Bone marrow aspirate smear: 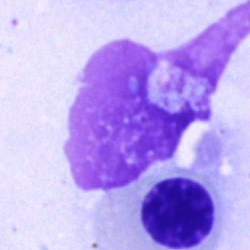
Cell type = artefact.